Bone marrow smear: 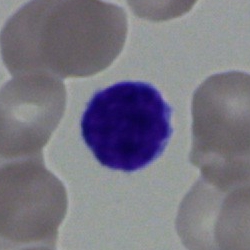
Q: What is shown here?
A: It is a lymphocyte.